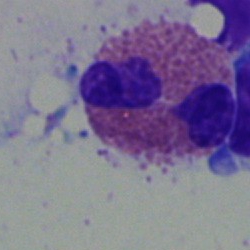

Q: What is the morphological classification of this cell?
A: An eosinophil.